Brightfield, 40× oil-immersion objective. Bone marrow smear
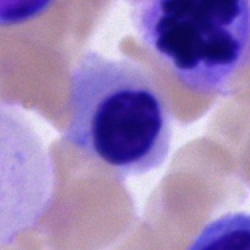 Specimen: bone marrow smear.
Classification: nucleated red blood cell.